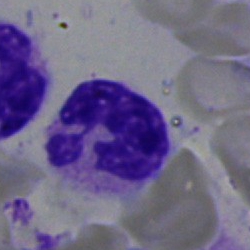 Morphology consistent with a neutrophil (segmented).